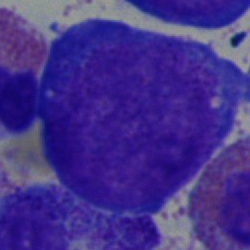

Impression — proerythroblast.